Bone marrow aspirate smear: 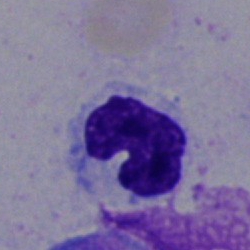
The morphological class is band neutrophil.